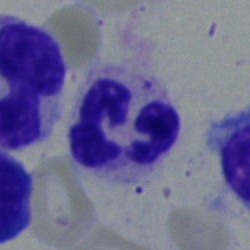Polymorphonuclear neutrophil.